Bone marrow aspirate smear · brightfield microscopy, 40× oil immersion:
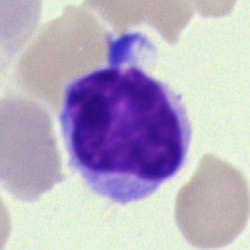

The cell type is lymphocyte.